Bone marrow smear; brightfield, 40× oil-immersion objective: 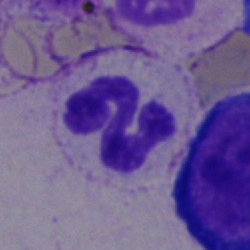

A segmented neutrophil.